Bone marrow smear: 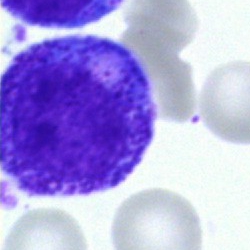
Q: Identify the cell.
A: A progranulocyte.